Bone marrow smear. Brightfield, 40× oil-immersion objective:
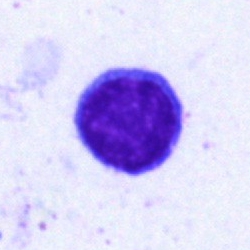

Morphology → lymphocyte.